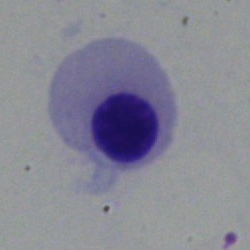

Q: What type of cell is this?
A: A nucleated red blood cell.